Brightfield, 40× oil-immersion objective. Bone marrow aspirate smear: 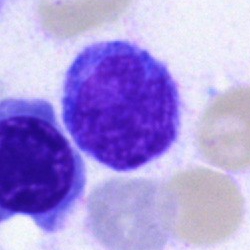
Specimen: bone marrow aspirate smear.
Cell: lymphocyte.